Peripheral blood film.
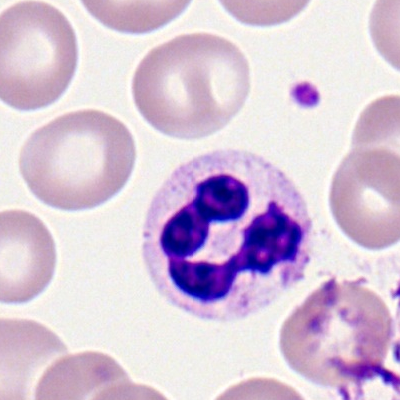 Specimen: peripheral blood smear.
Morphological class: segmented neutrophil.
Lineage: myeloid.